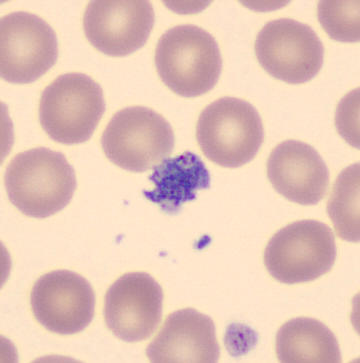

Image: Peripheral blood film.

Classification = platelet (thrombocyte).